MGG-stained; bone marrow smear:
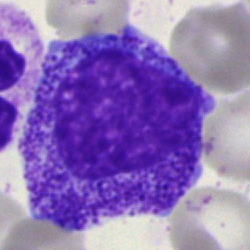 Q: What type of cell is this?
A: A progranulocyte.